Bone marrow aspirate smear: 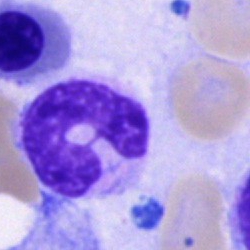Cell — band-form neutrophil.